Bone marrow smear.
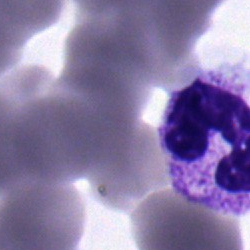Q: What is shown here?
A: It is a segmented neutrophil.